Brightfield, 40× oil-immersion objective; bone marrow aspirate smear
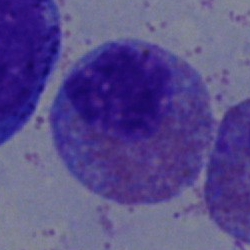This is an eosinophil.